Bone marrow aspirate smear:
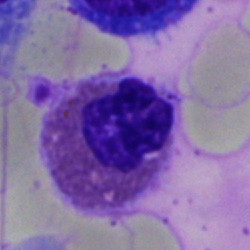
Classification = eosinophilic granulocyte.